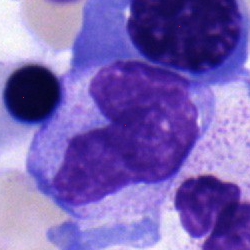
The cell shown is a monocyte.